Pappenheim-stained. Bone marrow aspirate smear. Image size 250×250
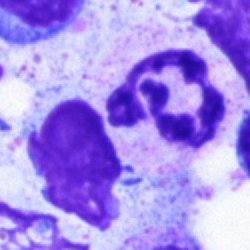
The morphological class is neutrophil (segmented).